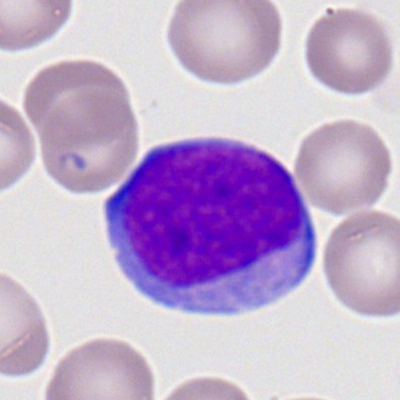 Specimen: peripheral blood smear.
Cell: myeloblast.